40× oil immersion; bone marrow aspirate smear — 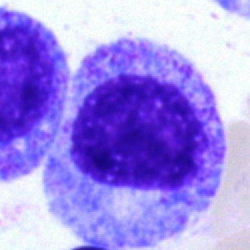 Impression → progranulocyte.